100× oil immersion, 14.14 px/µm. Peripheral blood smear:
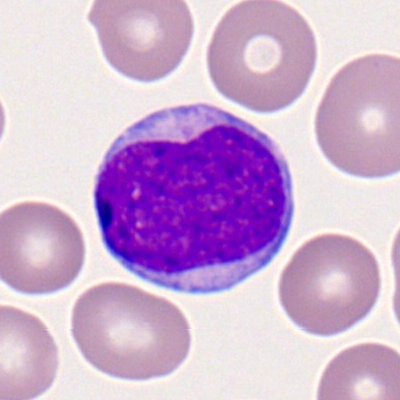{"cell_type": "myeloblast"}